Cropped around one cell · bone marrow aspirate smear · 250 by 250 pixels.
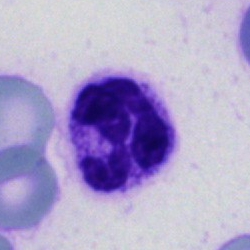

Classification: segmented neutrophil.